100× objective, oil immersion; peripheral blood smear.
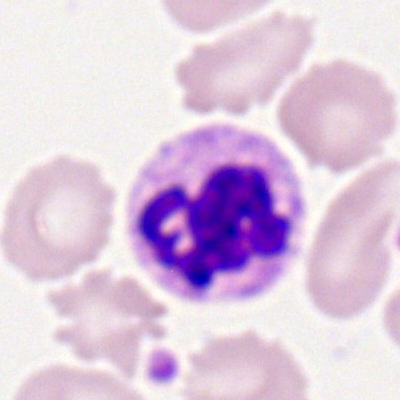

Q: What is shown here?
A: A polymorphonuclear neutrophil.